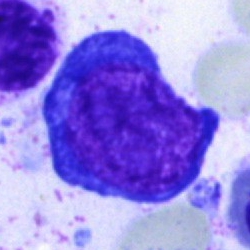

Specimen: bone marrow aspirate smear.
Classification: pronormoblast.
Lineage: erythroid.